Peripheral blood film — 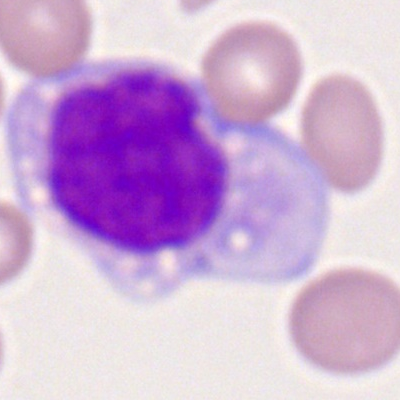
Morphological class = monocyte.